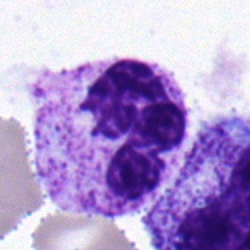Q: What type of cell is this?
A: Neutrophil (segmented).